Bone marrow aspirate smear; 40× oil immersion.
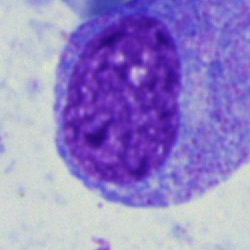

Cell at the center identified as a promyelocyte.